Peripheral blood smear:
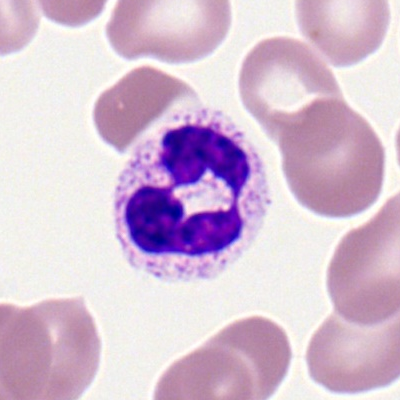

Cell at the center identified as a segmented neutrophil.